May-Grünwald-Giemsa/Pappenheim stain; bone marrow smear:
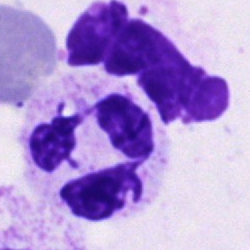
Cell — polymorphonuclear neutrophil.